Peripheral blood film:
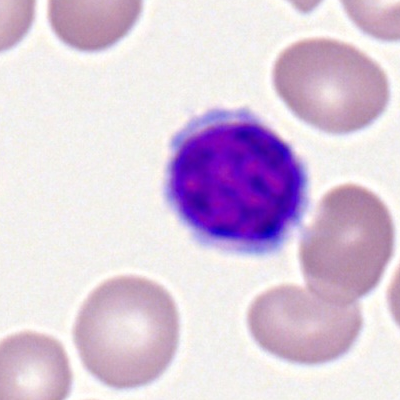 Cell at the center identified as a typical lymphocyte.